Single-cell crop; May-Grünwald-Giemsa stain; bone marrow aspirate smear:
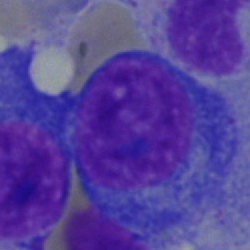
Morphology — plasma cell.